Bone marrow aspirate smear:
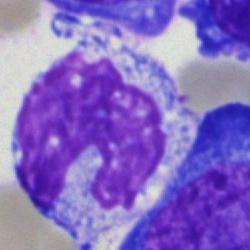

Monocyte.